Bone marrow smear
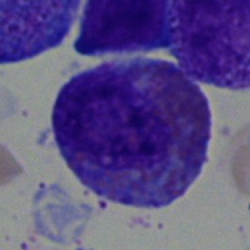

Cell type: eosinophil.